Bone marrow aspirate smear
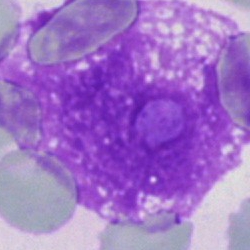Morphology consistent with an artifact.